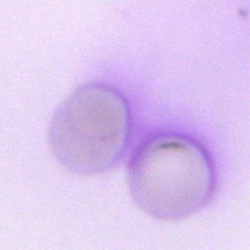

The classification is artifact.